Bone marrow aspirate smear · image size 250×250 · May-Grünwald-Giemsa stain
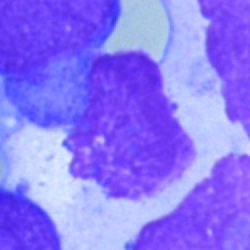
Artefact.